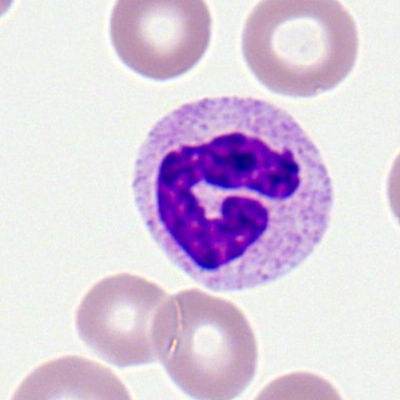Cell = segmented neutrophil.